Bone marrow aspirate smear:
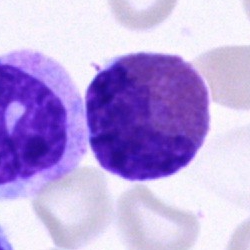The cell shown is an eosinophil.